Bone marrow smear: 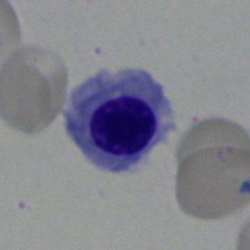

Cell — erythroblast.